Brightfield microscopy, 40× oil immersion · bone marrow aspirate smear — 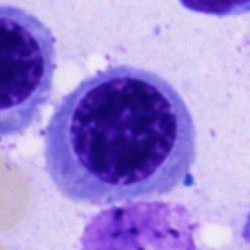 Morphology consistent with a nucleated red cell.